Bone marrow smear
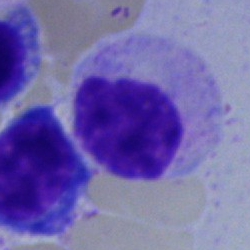 Specimen: bone marrow aspirate smear.
Morphological class: myelocyte.